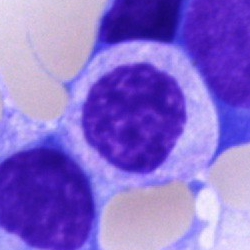
Q: Which cell type is shown here?
A: It is a myelocyte.